MGG-stained; 40× objective, oil immersion; bone marrow smear: 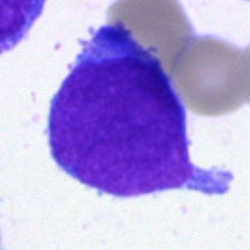
Specimen: bone marrow smear.
Morphological class: blast cell.